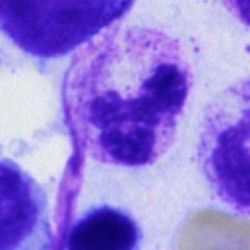
{"cell_type": "polymorphonuclear neutrophil", "lineage": "myeloid"}